Bone marrow smear: 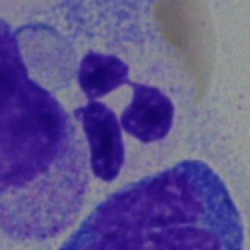
The cell shown is a neutrophil (segmented).